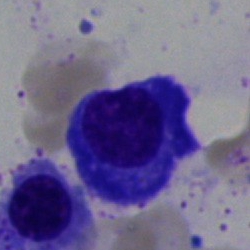
Q: Identify the cell.
A: Plasmacyte.